Brightfield microscopy, 40× oil immersion; 250 by 250 pixels; bone marrow smear.
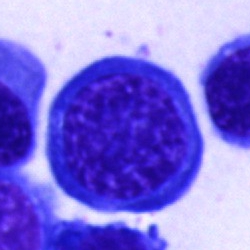

Cell = normoblast.